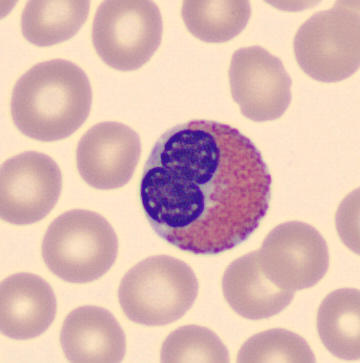
Specimen: peripheral blood smear.
Classification: eosinophilic granulocyte.